Bone marrow aspirate smear. Cell of interest centered in the field. 40× oil immersion: 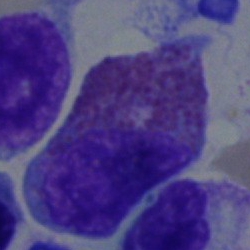The classification is eosinophilic granulocyte.